Bone marrow smear.
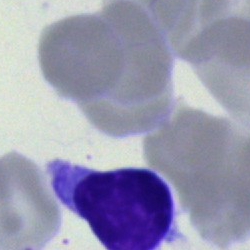 Q: Which cell type is shown here?
A: This is a lymphocyte.